Bone marrow smear
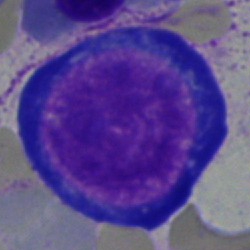
The cell shown is a proerythroblast.